250 by 250 pixels. Bone marrow aspirate smear. Cropped around one cell.
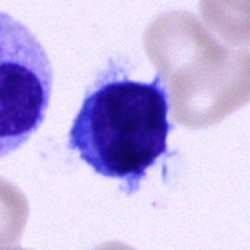

Impression → lymphocyte.